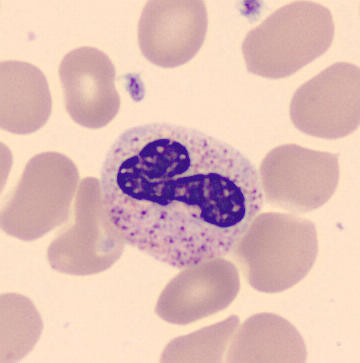Preparation: Peripheral blood film · cell of interest centered in the field. Cell type = stab cell.